40× oil immersion. Bone marrow aspirate smear. Pappenheim-stained:
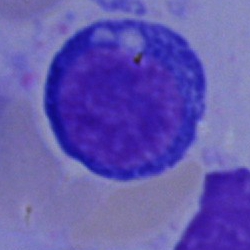Impression → normoblast.